Bone marrow aspirate smear: 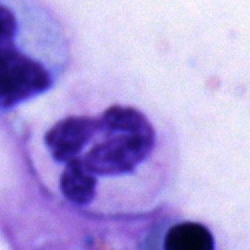This is a band neutrophil.